Bone marrow smear; 250×250.
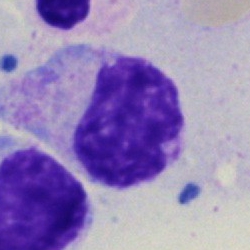Impression → myelocyte.